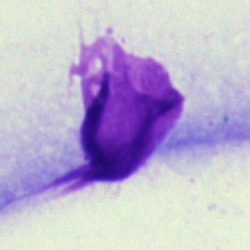
The cell is artefact.